40× objective, oil immersion. Bone marrow aspirate smear
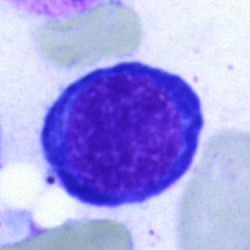
Impression — nucleated red cell.